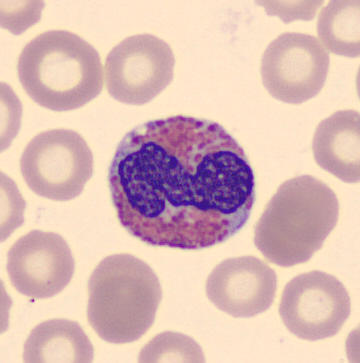
Q: What is shown here?
A: It is an eosinophilic granulocyte. Acquisition: Single-cell crop. 360 by 363 pixels. Peripheral blood film.